Brightfield microscopy, 40× oil immersion; bone marrow smear — 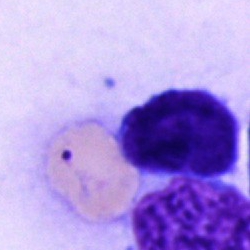

This is a blast cell.